Peripheral blood smear:
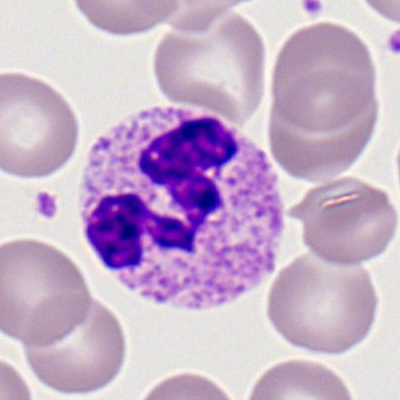{"cell_type": "polymorphonuclear neutrophil", "lineage": "myeloid"}